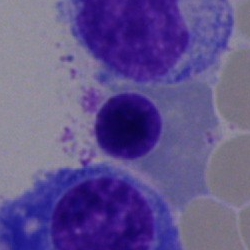Bone marrow smear showing a nucleated red blood cell.